Bone marrow aspirate smear:
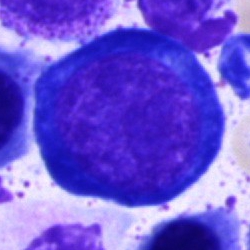

Q: What type of cell is this?
A: This is a proerythroblast.